Bone marrow smear.
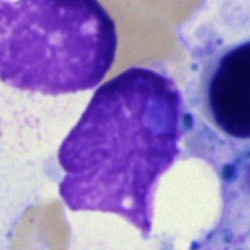The cell is artifact.